Bone marrow aspirate smear: 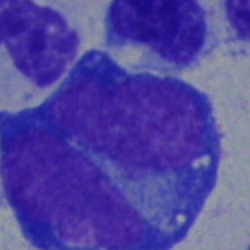

{"cell_type": "blast"}